Bone marrow smear; 250×250.
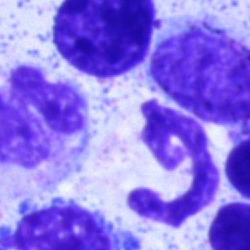 Showing a neutrophil (segmented).